Image size 250×250. Bone marrow smear
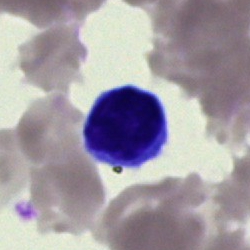
Showing an artifact.